Bone marrow smear.
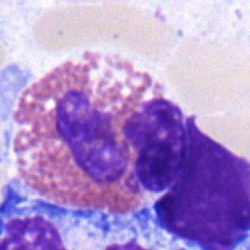 Specimen: bone marrow smear.
Classification: eosinophil.
Lineage: myeloid.